May-Grünwald-Giemsa stain. Bone marrow smear:
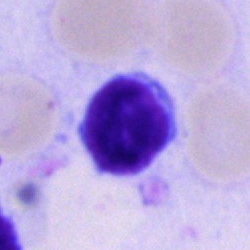Morphology consistent with a lymphocyte.